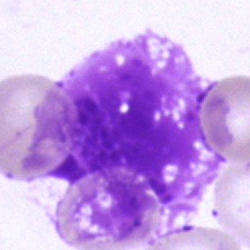
Cell type: artefact.